40× objective, oil immersion; bone marrow smear
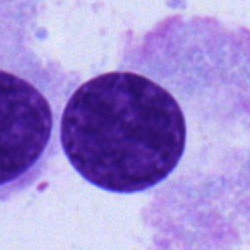 The morphological class is plasmacyte.